Bone marrow smear; brightfield, 40× oil-immersion objective — 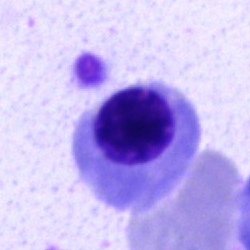
Classification — nucleated red blood cell.